Bone marrow smear. Brightfield, 40× oil-immersion objective:
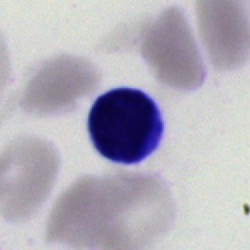 Specimen: bone marrow aspirate smear.
Morphological class: artefact.